Bone marrow smear — 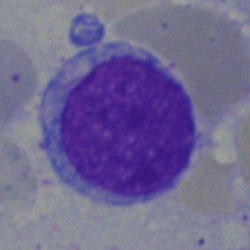 Cell type — blast.